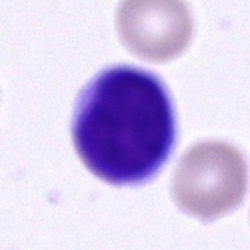
Bone marrow aspirate smear, cell at the center — lymphocyte.